Bone marrow smear:
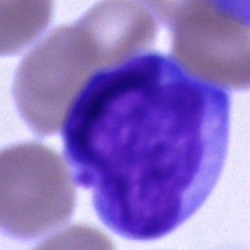Impression → blast.